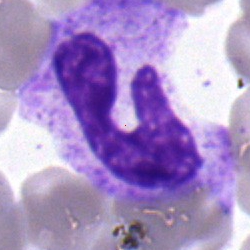A segmented neutrophil.